May-Grünwald-Giemsa/Pappenheim stain. Bone marrow aspirate smear
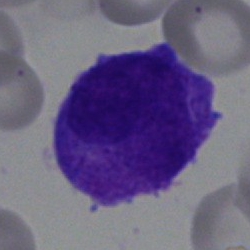
The cell is blast cell.